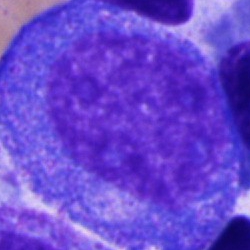 Q: Identify the cell.
A: Promyelocyte.